Cell of interest centered in the field · 40× objective, oil immersion · bone marrow smear: 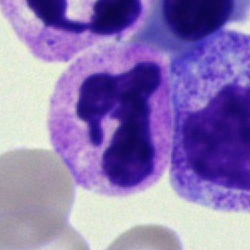
Q: What is shown here?
A: It is a segmented neutrophil.